Bone marrow smear: 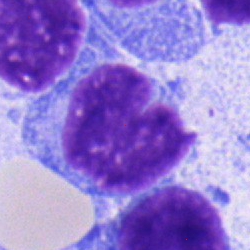

Cell — monocyte.